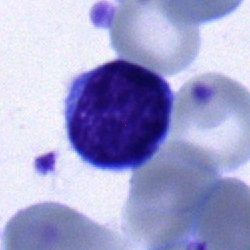 A lymphocyte on a bone marrow smear.